Bone marrow smear: 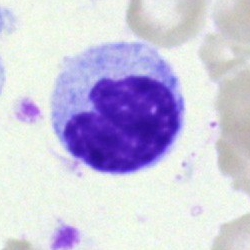

Q: What type of cell is this?
A: A metamyelocyte.